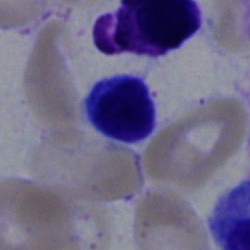 Impression — lymphocyte.